Bone marrow smear:
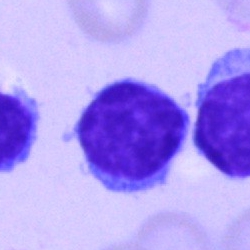 A lymphocyte.